Image size 250×250. Bone marrow smear. Cropped around one cell.
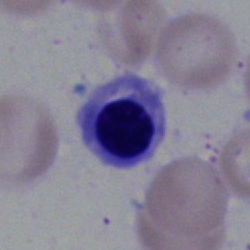 This is a normoblast.